250×250; Pappenheim-stained; bone marrow smear:
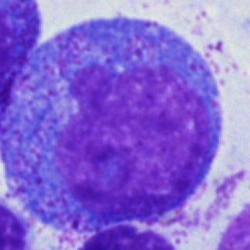 Q: What type of cell is this?
A: It is a progranulocyte.